Bone marrow aspirate smear: 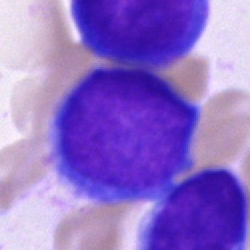

A blast cell.